Bone marrow smear · cropped around one cell.
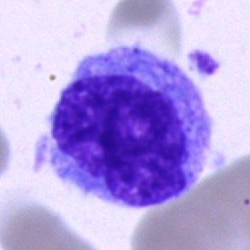Morphology — monocyte.